May-Grünwald-Giemsa stain; bone marrow aspirate smear — 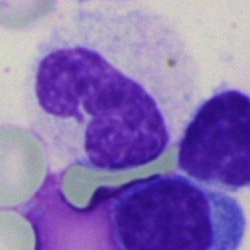

A band-form neutrophil.